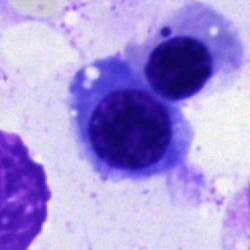A nucleated red blood cell on a bone marrow smear.